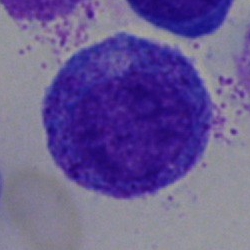 Specimen: bone marrow smear.
Cell type: promyelocyte.
Lineage: myeloid.